Pappenheim-stained. Bone marrow aspirate smear. 250×250 px:
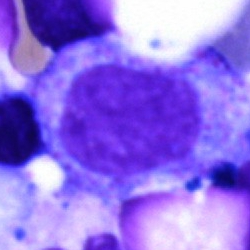
Morphological class = promyelocyte.